Bone marrow smear.
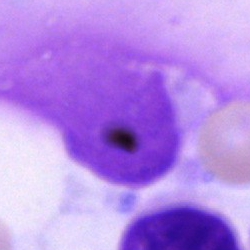Cell at the center identified as an artefact.